Image size 250×250; bone marrow aspirate smear:
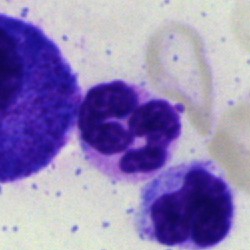
This is a segmented neutrophil.